Bone marrow aspirate smear: 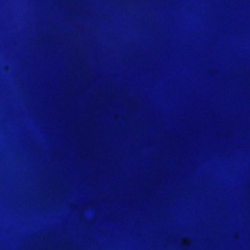
Classification: artefact.